Bone marrow smear
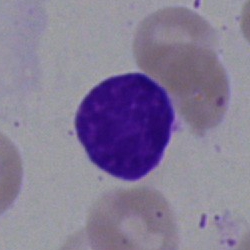Q: What is shown here?
A: An artefact.